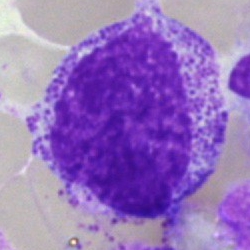 Specimen: bone marrow smear.
Classification: myelocyte.